Bone marrow smear:
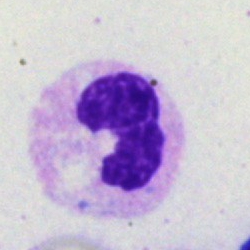

Cell: band-form neutrophil.